Bone marrow smear.
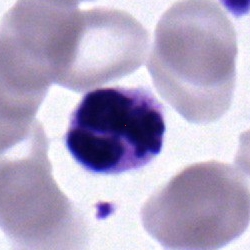

Morphological class: polymorphonuclear neutrophil.